Bone marrow smear
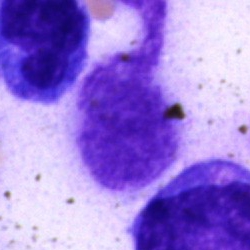
Specimen: bone marrow aspirate smear.
Classification: artifact.